Peripheral blood film.
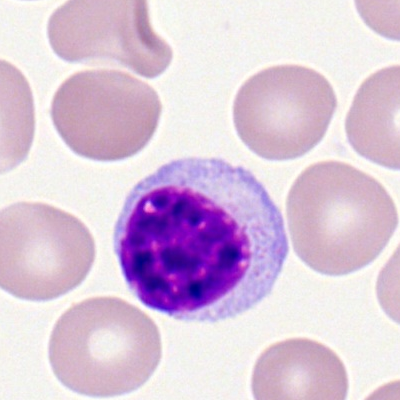 Q: What is shown here?
A: This is a lymphocyte.